Bone marrow smear; cell of interest centered in the field.
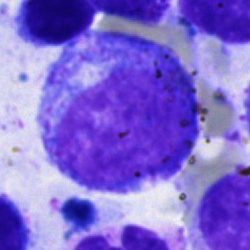
Showing a promyelocyte.